Bone marrow aspirate smear.
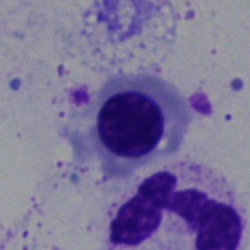

The morphological class is erythroblast.